Brightfield, 40× oil-immersion objective. Bone marrow smear:
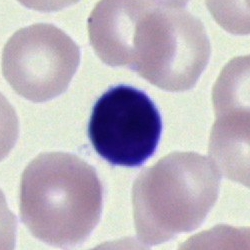

Impression → lymphocyte.